Cropped around one cell · bone marrow aspirate smear:
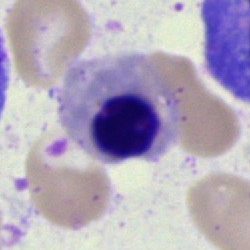The cell shown is a normoblast.